Bone marrow aspirate smear:
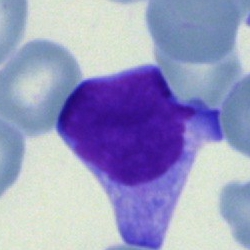
Impression — lymphocyte.